250 by 250 pixels; bone marrow smear; 40× objective, oil immersion.
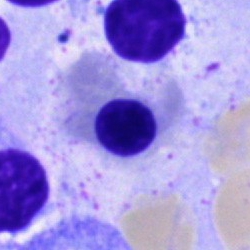

This is a nucleated red cell.